Bone marrow aspirate smear. May-Grünwald-Giemsa stain. Brightfield microscopy, 40× oil immersion
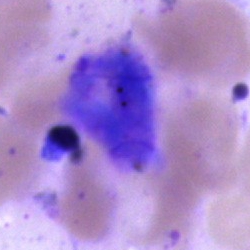 Q: What is shown here?
A: This is an artefact.